Bone marrow smear — 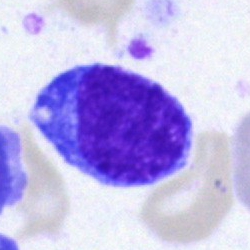 Morphological class — lymphocyte.